400×400 px. Peripheral blood film. Cropped around one cell — 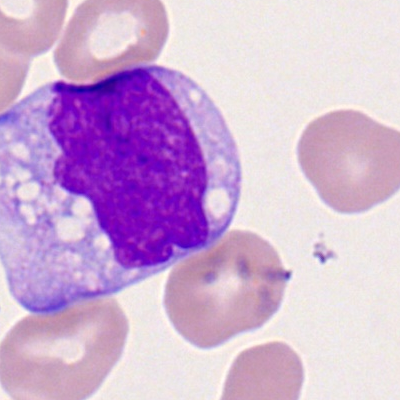
Q: Which cell type is shown here?
A: A monocyte.